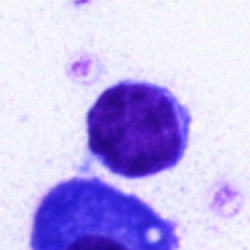

A lymphocyte.